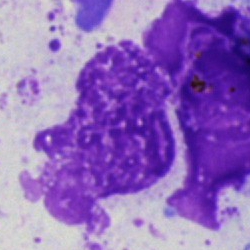Classification = artefact.